Peripheral blood smear.
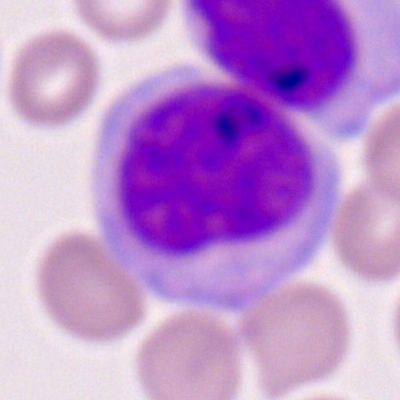Morphological class = monocyte.